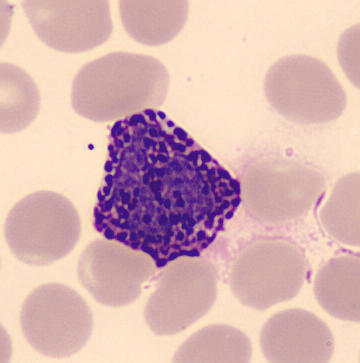Peripheral blood film, cell at the center — basophilic granulocyte.